250 by 250 pixels · bone marrow smear: 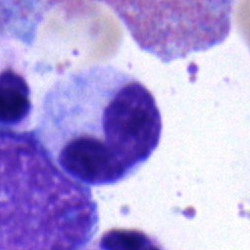

Neutrophil (band).